Peripheral blood smear. 400×400.
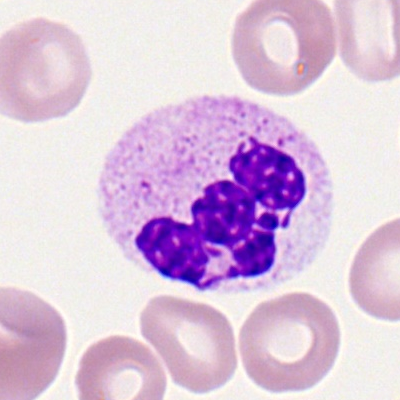

Segmented neutrophil.